Bone marrow aspirate smear: 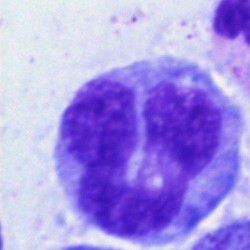
Cell — monocyte.